Bone marrow smear:
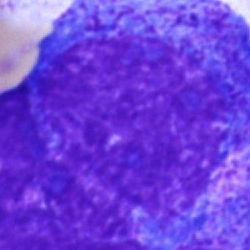 Morphology consistent with a progranulocyte.